Bone marrow aspirate smear:
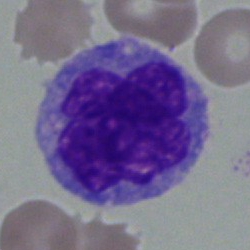A monocyte.